Pappenheim-stained; bone marrow aspirate smear; 40× objective, oil immersion
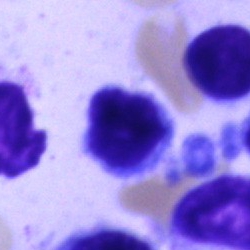 Q: Identify the cell.
A: Lymphocyte.